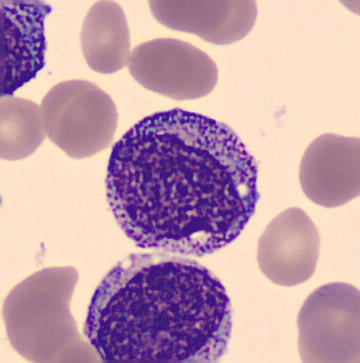Classification = myelocyte.